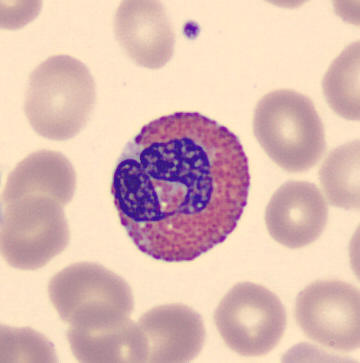Image: Peripheral blood film.

Classification — eosinophilic granulocyte.